Bone marrow aspirate smear: 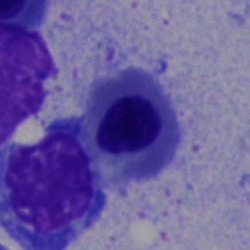 Cell at the center identified as an erythroblast.